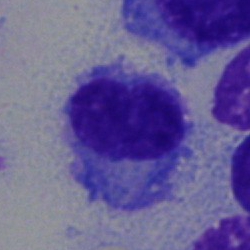
Q: What is shown here?
A: A plasmacyte.